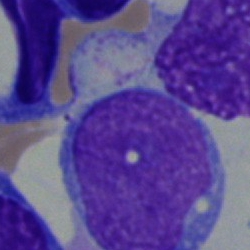The classification is blast cell.